Bone marrow aspirate smear. Cell of interest centered in the field: 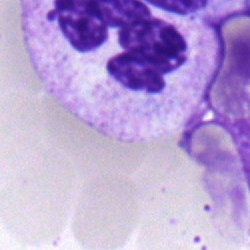

Morphological class = neutrophil (segmented).